Brightfield, 40× oil-immersion objective · bone marrow aspirate smear:
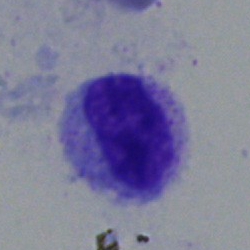
Impression → metamyelocyte.